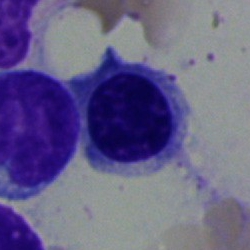

Erythroblast.